40× oil immersion. Bone marrow aspirate smear
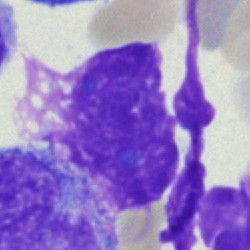 The cell is artifact.